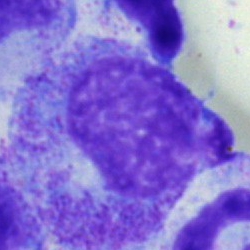 The cell type is promyelocyte.